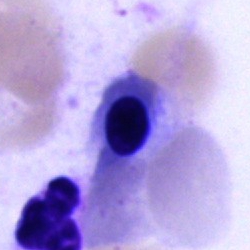
Q: What type of cell is this?
A: Normoblast.